Bone marrow smear.
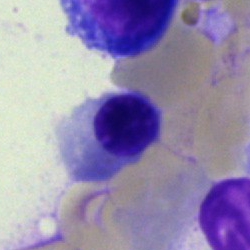 Specimen: bone marrow aspirate smear.
Classification: nucleated red blood cell.
Lineage: erythroid.